Bone marrow smear:
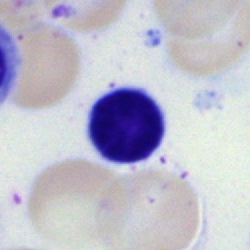

Q: What is shown here?
A: It is a lymphocyte.